Bone marrow smear
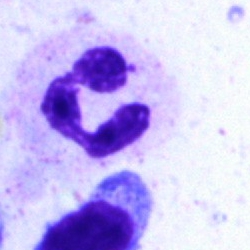
Specimen: bone marrow aspirate smear.
Cell type: segmented neutrophil.
Lineage: myeloid.